Single-cell crop · bone marrow aspirate smear:
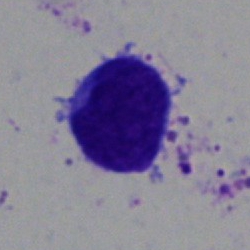

The morphological class is lymphocyte.